Bone marrow smear. 40× oil immersion.
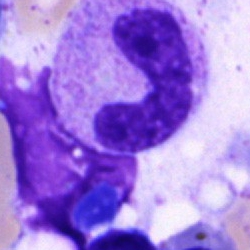
Morphological class: neutrophil (band).